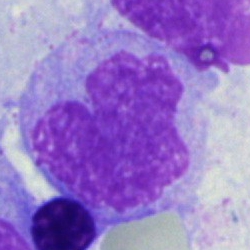 Morphology — monocyte.